Brightfield microscopy, 40× oil immersion; single-cell crop; bone marrow aspirate smear — 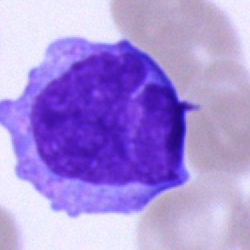{"cell_type": "monocyte", "lineage": "myeloid"}